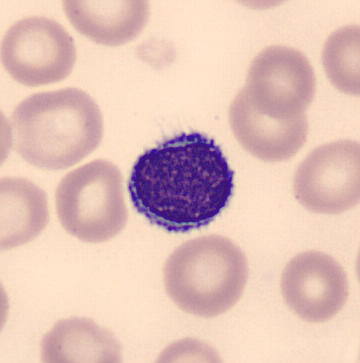

Preparation: Peripheral blood film. A lymphocyte.